Bone marrow aspirate smear
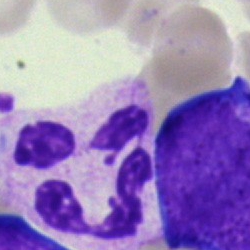

{"cell_type": "polymorphonuclear neutrophil", "lineage": "myeloid"}